Bone marrow smear.
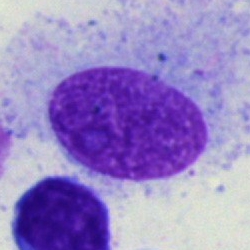

Q: What is shown here?
A: It is an artifact.